Bone marrow smear; 250×250 px:
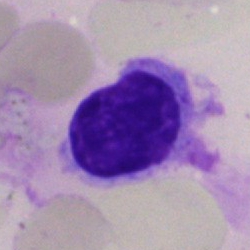 Cell type — lymphocyte.